Bone marrow smear:
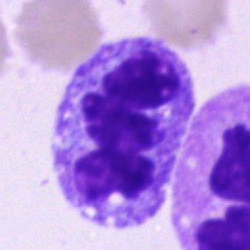

Cell: segmented neutrophil.